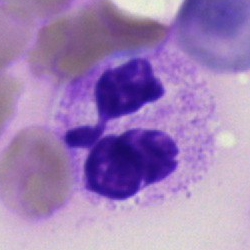
Q: What is the morphological classification of this cell?
A: Neutrophil (segmented).